Bone marrow smear — 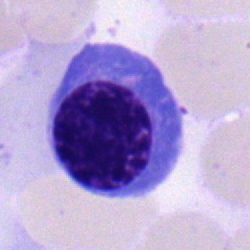{"cell_type": "erythroblast"}